Bone marrow smear:
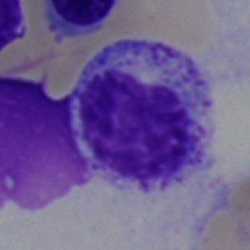
Myelocyte.